Romanowsky-stained. Peripheral blood film: 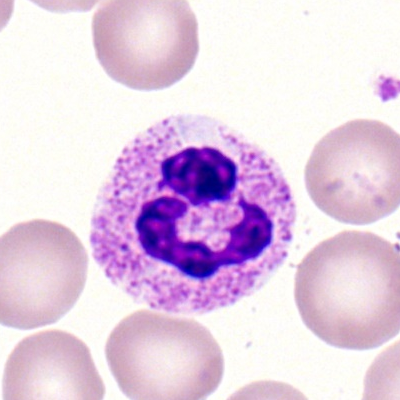
{"cell_type": "segmented neutrophil", "lineage": "myeloid"}